Bone marrow aspirate smear; 250 by 250 pixels: 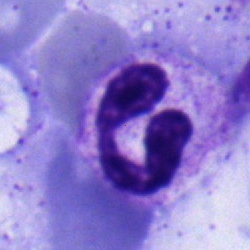 Morphology consistent with a polymorphonuclear neutrophil.